Bone marrow smear.
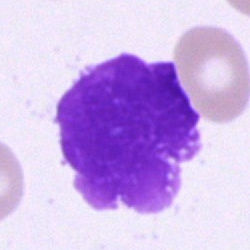

Q: What is shown here?
A: Artefact.